Brightfield, 40× oil-immersion objective · bone marrow smear:
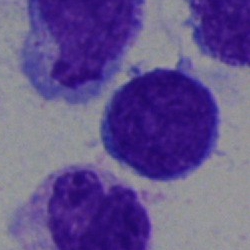
Showing a blast cell.